Bone marrow smear: 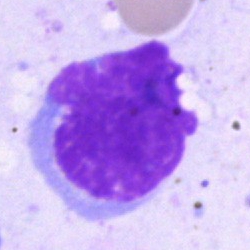 Specimen: bone marrow aspirate smear.
Cell type: artefact.